Bone marrow smear: 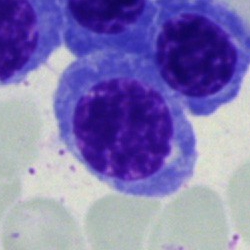

Specimen: bone marrow aspirate smear.
Morphological class: nucleated red blood cell.